Cell of interest centered in the field; bone marrow aspirate smear; 250×250: 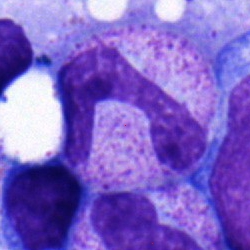

Morphology → stab cell.